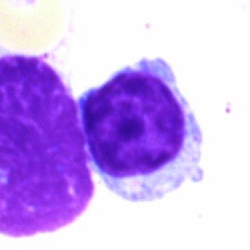Classification — lymphocyte.